Bone marrow smear. 250×250 px.
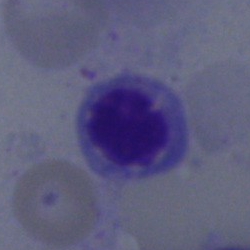
A nucleated red blood cell.